Bone marrow smear. Brightfield, 40× oil-immersion objective
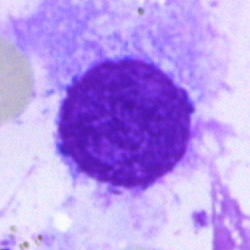Q: What is shown here?
A: This is an artifact.